Bone marrow aspirate smear
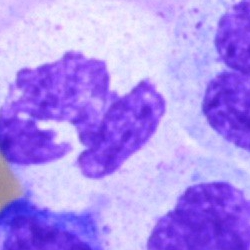
The classification is polymorphonuclear neutrophil.